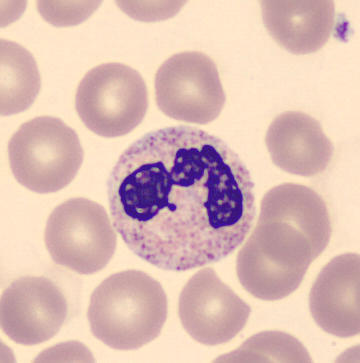Preparation: CellaVision DM96 digital cell image; May-Grünwald-Giemsa-stained; peripheral blood smear. Cell type: segmented neutrophil.